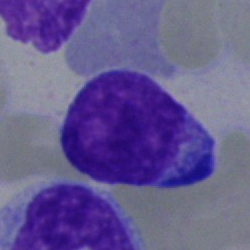Q: Which cell type is shown here?
A: This is a blast.